Bone marrow smear:
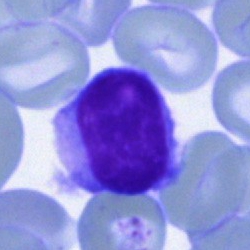Classification = lymphocyte.